Bone marrow aspirate smear. Brightfield, 40× oil-immersion objective.
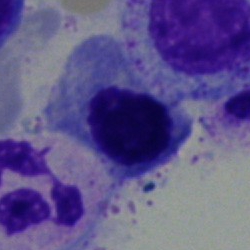

Impression — erythroblast.